Bone marrow aspirate smear · 40× objective, oil immersion · May-Grünwald-Giemsa/Pappenheim stain.
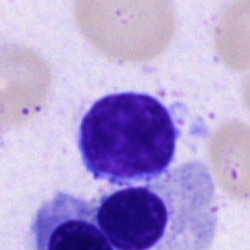
Cell type = lymphocyte.